Peripheral blood smear.
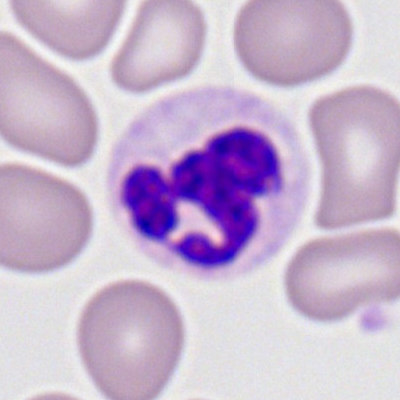 Cell type = neutrophil (segmented).